Image size 250×250 · bone marrow smear: 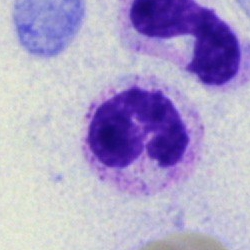

Cell at the center identified as a polymorphonuclear neutrophil.